250×250; bone marrow smear:
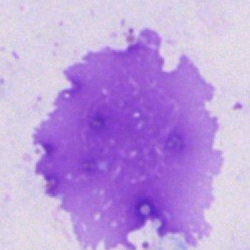 Classification — artefact.